May-Grünwald-Giemsa/Pappenheim stain; 250×250 px; bone marrow smear: 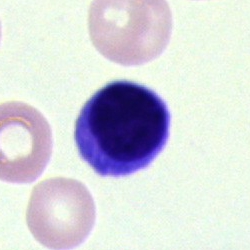Lymphocyte.